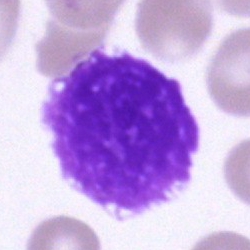
{"cell_type": "artifact"}